Bone marrow aspirate smear
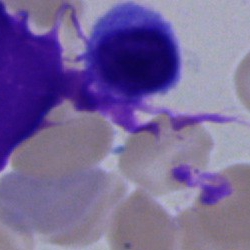

{"cell_type": "lymphocyte"}